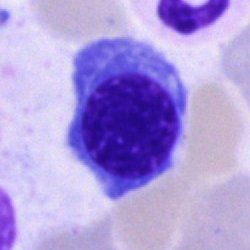 Q: What type of cell is this?
A: Erythroblast.